Bone marrow smear — 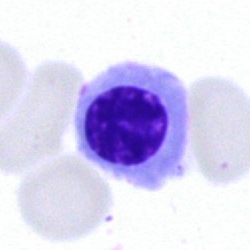
Specimen: bone marrow aspirate smear.
Cell type: normoblast.